Bone marrow aspirate smear:
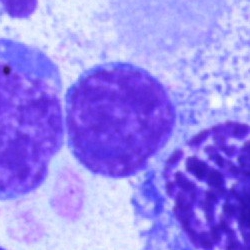 {"cell_type": "lymphocyte", "lineage": "lymphoid"}